May-Grünwald-Giemsa/Pappenheim stain; 250×250; bone marrow aspirate smear:
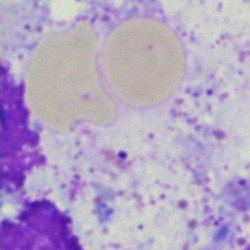Artefact.